Brightfield microscopy, 40× oil immersion · cropped around one cell · bone marrow aspirate smear — 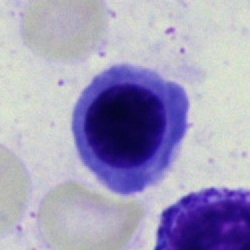

An erythroblast.